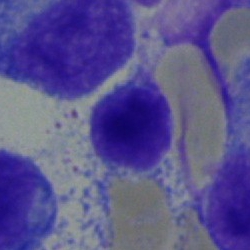Impression — lymphocyte.